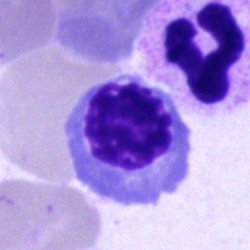Q: What is shown here?
A: A nucleated red cell.